Bone marrow smear: 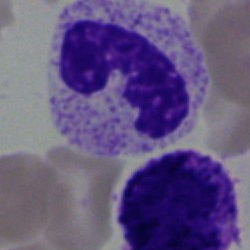 Morphology → band-form neutrophil.